250 by 250 pixels · bone marrow smear: 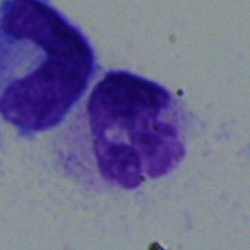
Q: What type of cell is this?
A: This is a neutrophil (segmented).